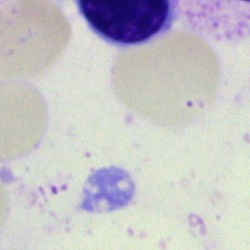Classification: artifact.